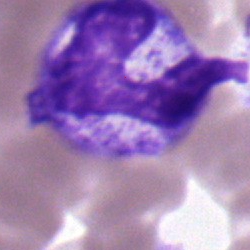
The cell shown is a band neutrophil.